Bone marrow aspirate smear:
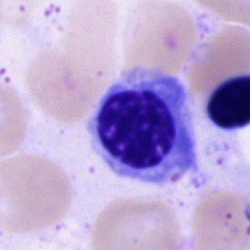 Impression — nucleated red blood cell.